Bone marrow smear — 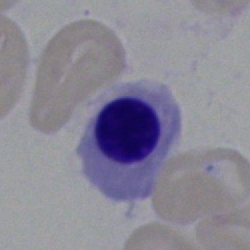 Cell: nucleated red blood cell.